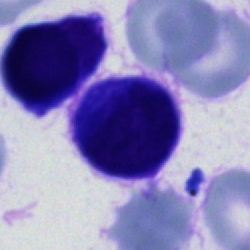 An unidentifiable cell on a bone marrow smear.